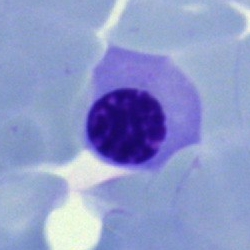 {"cell_type": "normoblast"}